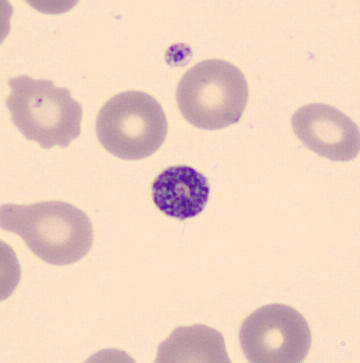
Acquisition: Peripheral blood film; CellaVision DM96 digital cell image.

{"cell_type": "platelet (thrombocyte)"}